Bone marrow aspirate smear; field centered on one cell.
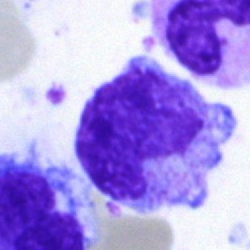Showing a monocyte.